Bone marrow smear: 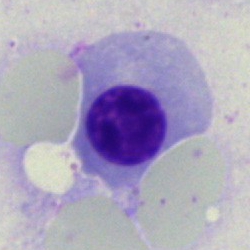

Classification = nucleated red blood cell.